Bone marrow smear; 40× objective, oil immersion: 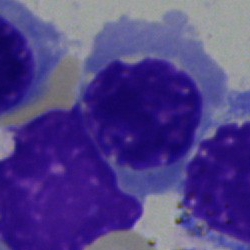Morphology — normoblast.